100× objective, oil immersion; peripheral blood smear:
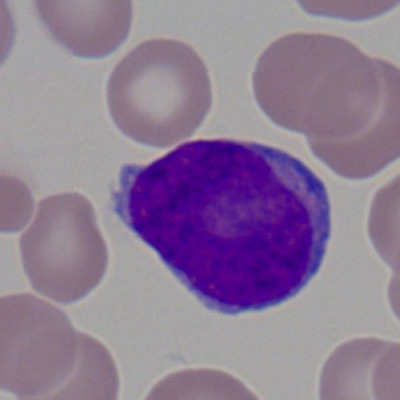Q: What is shown here?
A: It is a myeloid blast.